Bone marrow aspirate smear: 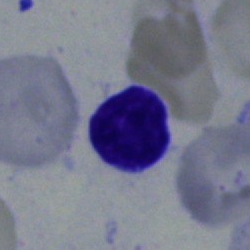
A lymphocyte.